Bone marrow smear.
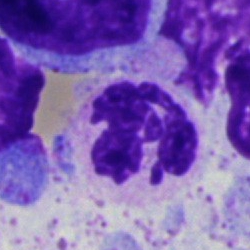

Specimen: bone marrow smear.
Morphological class: polymorphonuclear neutrophil.
Lineage: myeloid.